Peripheral blood film.
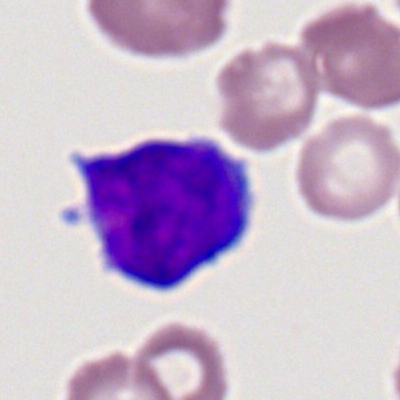

A myeloblast.